Peripheral blood film
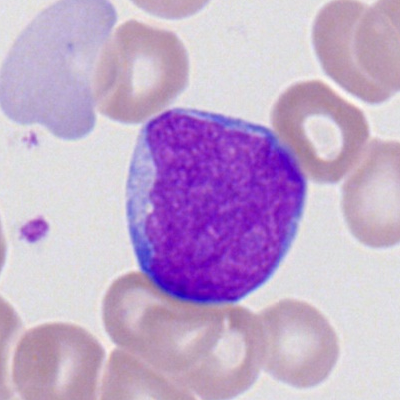Q: What type of cell is this?
A: Myeloid blast.